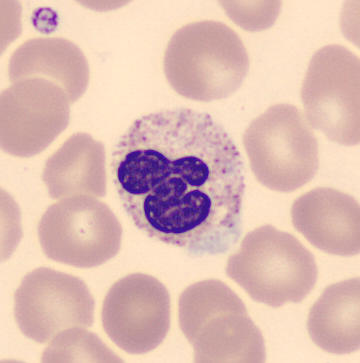 Acquisition: MGG stain. Peripheral blood film. Showing a segmented neutrophil.